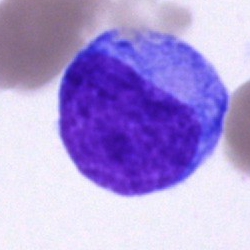

Q: Which cell type is shown here?
A: Blast.